Bone marrow smear
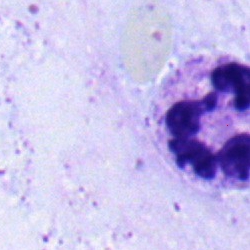 Morphology consistent with a segmented neutrophil.